Bone marrow aspirate smear · 250×250 px: 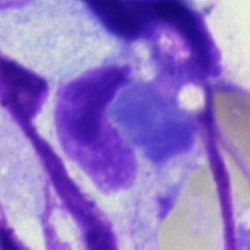 The cell is artifact.